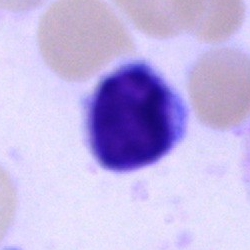

A lymphocyte.